250×250. Bone marrow smear — 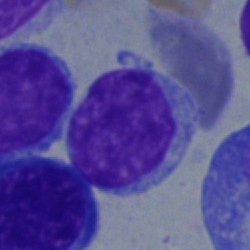
Specimen: bone marrow aspirate smear.
Classification: lymphocyte.
Lineage: lymphoid.